Bone marrow smear:
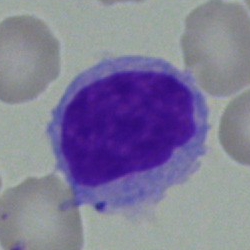A lymphocyte.